Bone marrow smear.
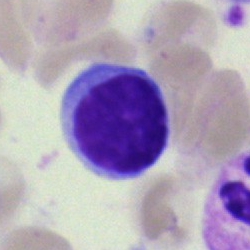
The cell is lymphocyte.